250×250; bone marrow aspirate smear.
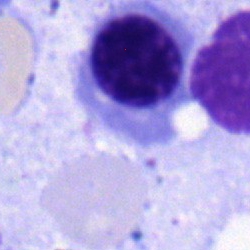Morphology → erythroblast.